Bone marrow aspirate smear · Pappenheim-stained · 250×250 px: 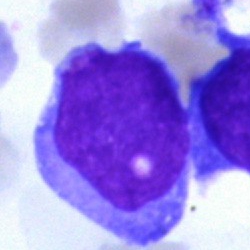 Morphology consistent with a blast cell.